Bone marrow aspirate smear
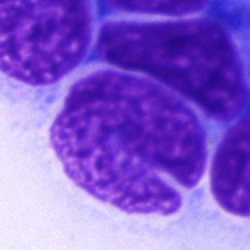 Q: What is shown here?
A: Artefact.